Bone marrow aspirate smear.
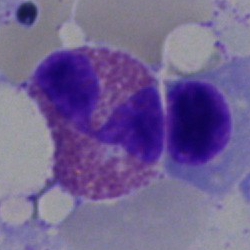
Impression → eosinophilic granulocyte.